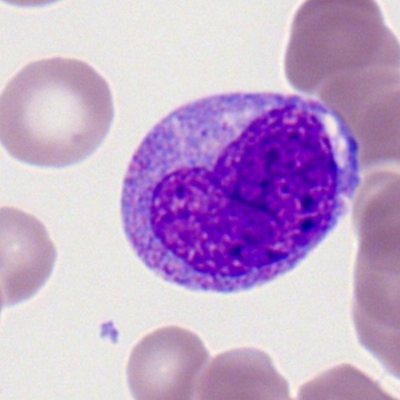Specimen: peripheral blood smear.
Classification: monocyte.
Lineage: myeloid.